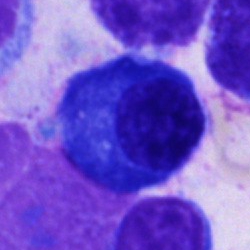
A plasma cell on a bone marrow smear.